250×250 px. Cropped around one cell. Bone marrow aspirate smear — 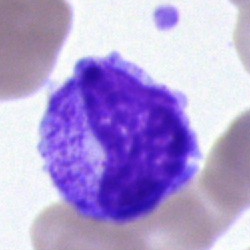
Q: What cell is this?
A: It is a metamyelocyte.